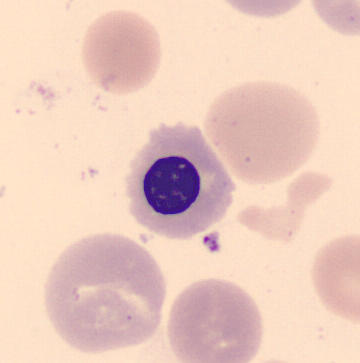
Cell type = nucleated red cell.